MGG-stained; bone marrow smear:
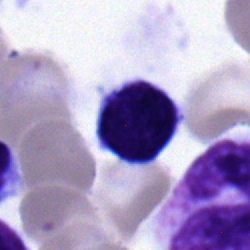
{"cell_type": "progranulocyte"}